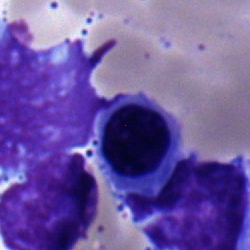 The cell type is erythroblast.